Peripheral blood smear: 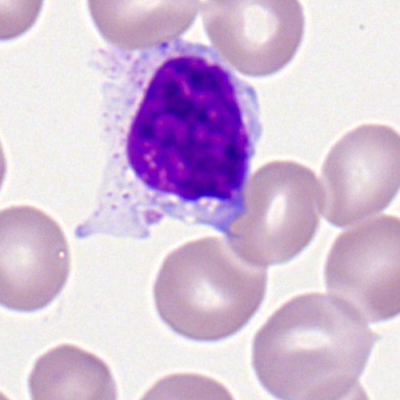
Q: Identify the cell.
A: Lymphocyte.